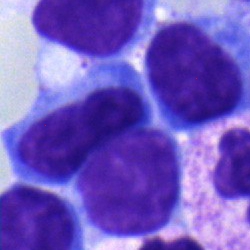Morphological class: lymphocyte.